Cropped around one cell; bone marrow aspirate smear.
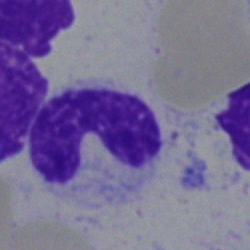 The cell is band neutrophil.